250×250; bone marrow smear — 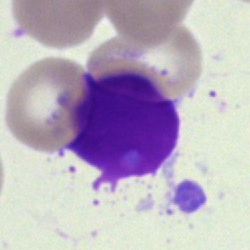Morphology consistent with an artifact.